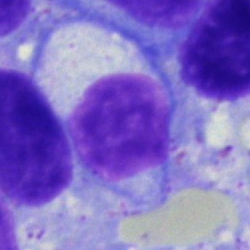
Specimen: bone marrow aspirate smear.
Morphological class: lymphocyte.